Image size 250×250; bone marrow aspirate smear; 40× oil immersion
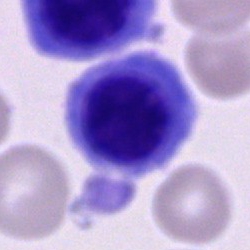

Showing a nucleated red cell.